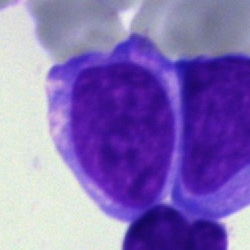
Cell — blast.